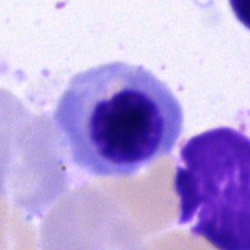Specimen: bone marrow smear.
Morphological class: normoblast.